40× oil immersion. Bone marrow smear:
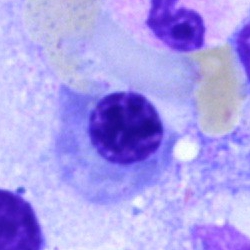Cell type = erythroblast.